Peripheral blood film.
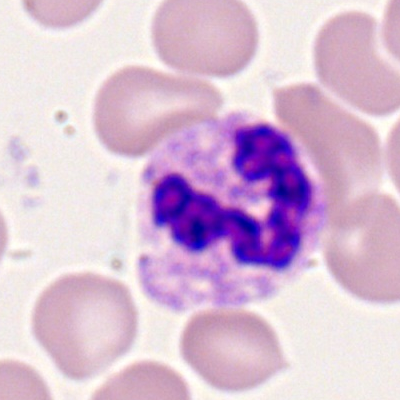 The cell shown is a polymorphonuclear neutrophil.